Bone marrow smear: 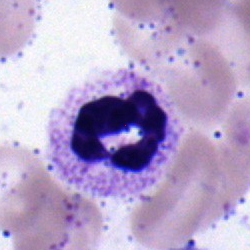Specimen: bone marrow smear.
Morphological class: polymorphonuclear neutrophil.
Lineage: myeloid.